40× objective, oil immersion. Bone marrow aspirate smear:
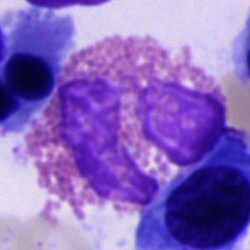Cell = eosinophilic granulocyte.